Bone marrow smear — 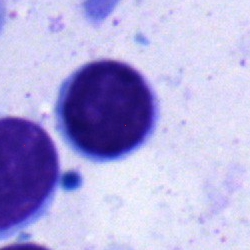 Cell at the center identified as a lymphocyte.